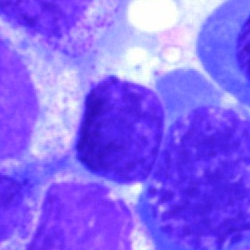
Bone marrow smear showing a lymphocyte.